Bone marrow smear
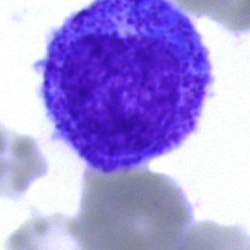
This is a promyelocyte.